Single-cell crop; bone marrow aspirate smear: 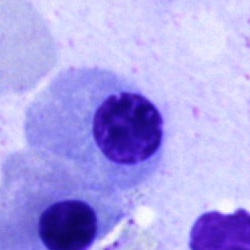 {"cell_type": "erythroblast"}